Single-cell crop · Pappenheim-stained · bone marrow aspirate smear — 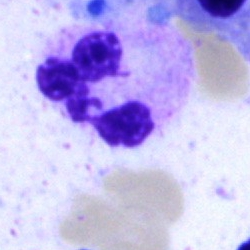A segmented neutrophil.